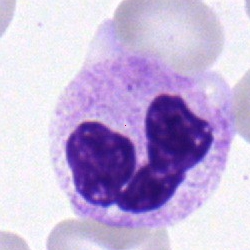 Bone marrow smear showing a segmented neutrophil.